Bone marrow smear:
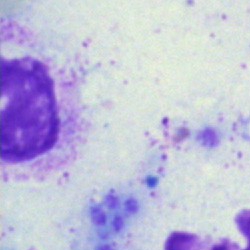 Showing an artifact.